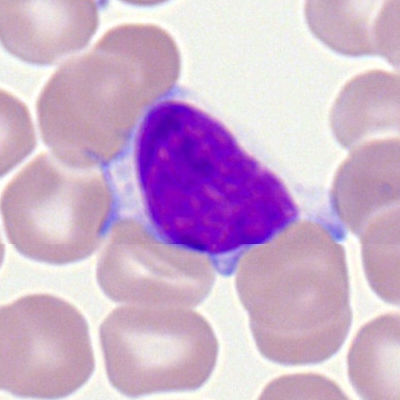Impression → lymphocyte.